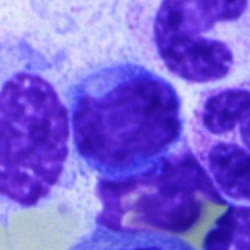Q: Which cell type is shown here?
A: This is a lymphocyte.